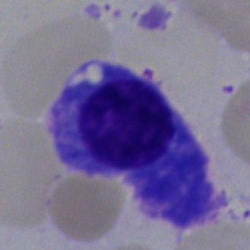 The cell shown is a plasmacyte.